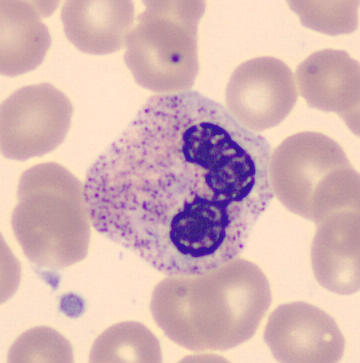 Classification = band-form neutrophil. Image: Peripheral blood film; cell of interest centered in the field.